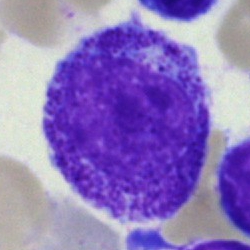 Progranulocyte.